Bone marrow aspirate smear:
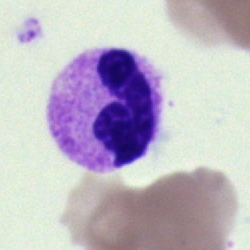 Q: Which cell type is shown here?
A: This is a neutrophil (segmented).